Bone marrow aspirate smear. Image size 250×250: 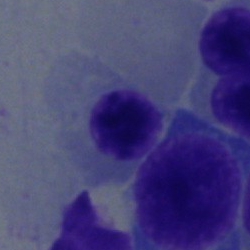
Q: Which cell type is shown here?
A: It is a nucleated red blood cell.